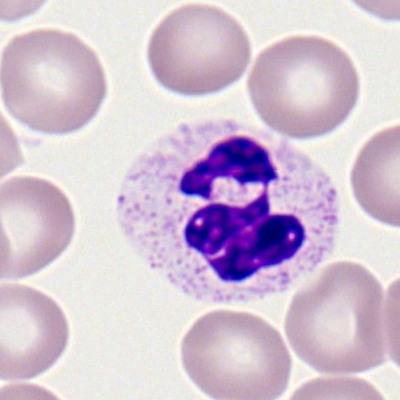
Cell = neutrophil (segmented).